Peripheral blood smear. 400×400. 100× objective, oil immersion
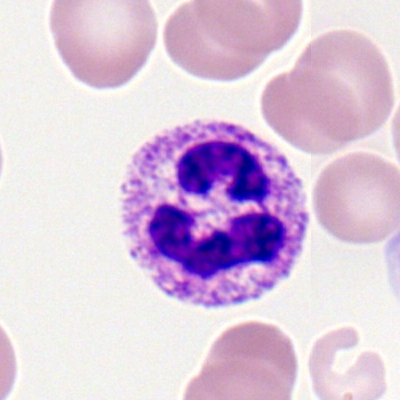
Morphology consistent with a neutrophil (segmented).